Peripheral blood smear:
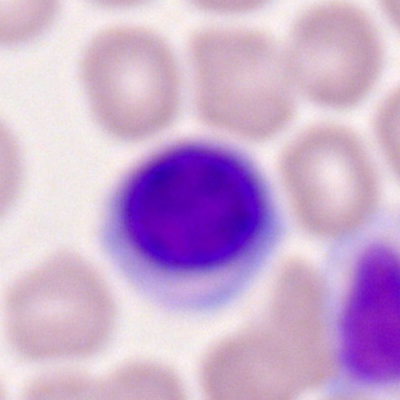{"cell_type": "lymphocyte"}